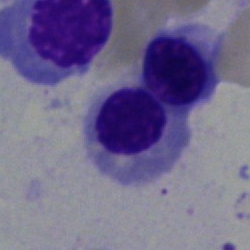 Classification: nucleated red cell.